Bone marrow aspirate smear. Brightfield microscopy, 40× oil immersion:
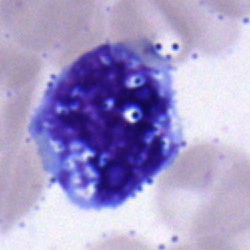

Showing a monocyte.